Bone marrow smear. Cropped around one cell — 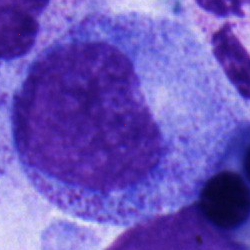
Morphology consistent with a promyelocyte.